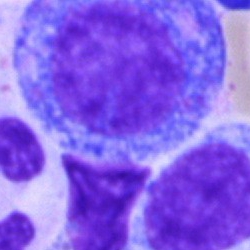{"cell_type": "progranulocyte"}